Cropped around one cell · bone marrow aspirate smear:
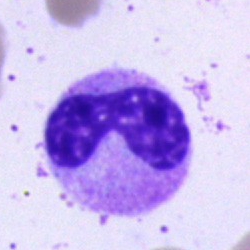 Impression — band-form neutrophil.